Bone marrow aspirate smear:
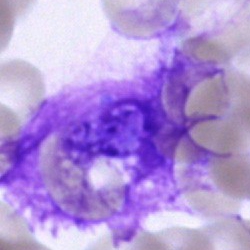 Morphology → artifact.